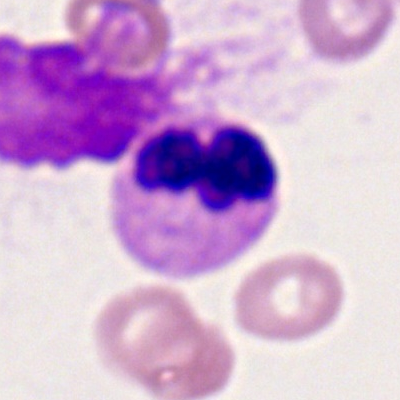

Q: What is shown here?
A: A segmented neutrophil.